Bone marrow smear — 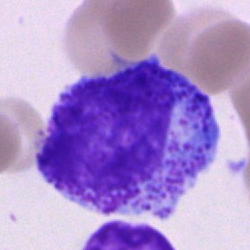 The cell shown is a progranulocyte.